Bone marrow smear:
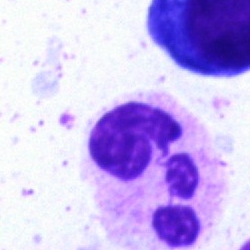 {"cell_type": "polymorphonuclear neutrophil"}